Bone marrow aspirate smear:
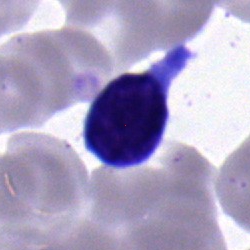 Specimen: bone marrow aspirate smear.
Morphological class: lymphocyte.
Lineage: lymphoid.